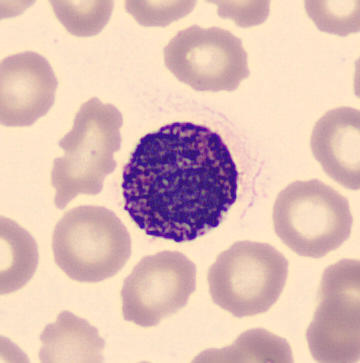 Acquisition: Peripheral blood smear; field centered on one cell.

Basophilic granulocyte.